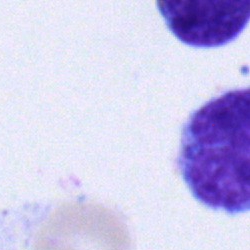
Q: Which cell type is shown here?
A: A monocyte.